Bone marrow aspirate smear — 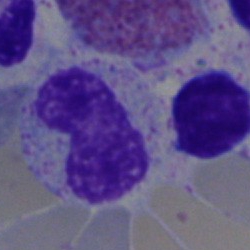
Cell type = stab cell.